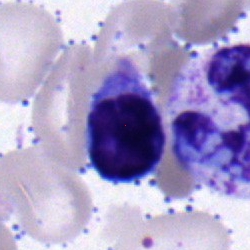

The classification is lymphocyte.